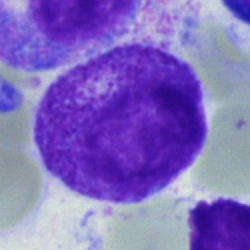

{"cell_type": "myelocyte"}